Bone marrow smear
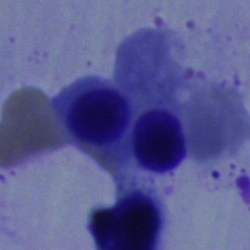Cell = nucleated red cell.